40× oil immersion · bone marrow smear · single-cell crop.
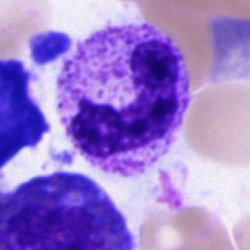
Segmented neutrophil.